Bone marrow smear — 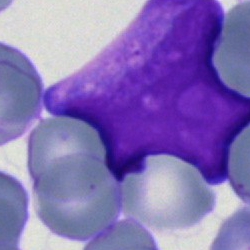Specimen: bone marrow smear.
Cell: blast cell.